Bone marrow smear · May-Grünwald-Giemsa/Pappenheim stain — 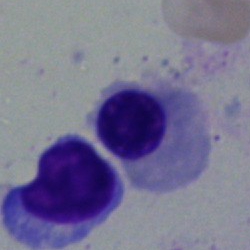

The cell type is nucleated red blood cell.